Single-cell crop. Image size 250×250. Bone marrow aspirate smear.
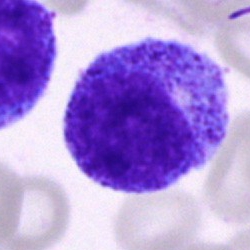

A progranulocyte.